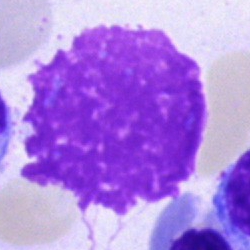Classification — artefact.